Bone marrow smear:
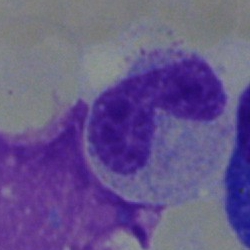{"cell_type": "neutrophil (band)"}